Bone marrow aspirate smear
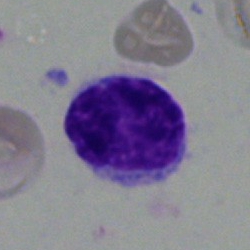
The classification is lymphocyte.